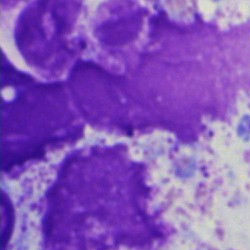
Impression → artefact.